40× oil immersion. Bone marrow aspirate smear
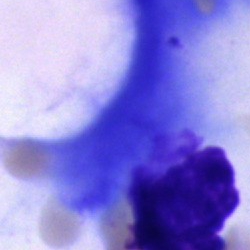
Artefact.